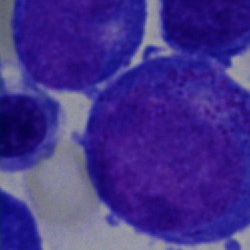

Cell type — blast.